Bone marrow aspirate smear · brightfield microscopy, 40× oil immersion
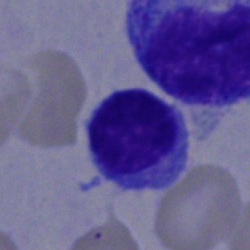
Cell type: lymphocyte.